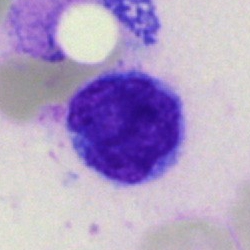 Cell type: monocyte.